250×250. Bone marrow aspirate smear — 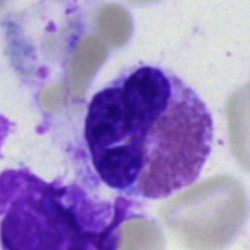

Q: Which cell type is shown here?
A: It is an eosinophilic granulocyte.